400×400; peripheral blood film
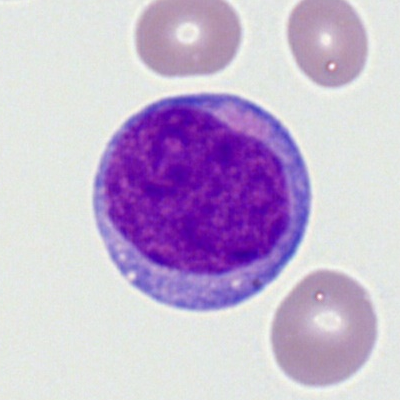 Specimen: peripheral blood smear.
Cell: myeloblast.